Bone marrow aspirate smear
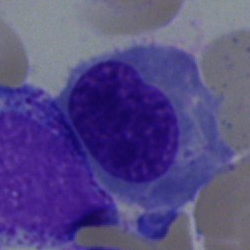The cell type is erythroblast.